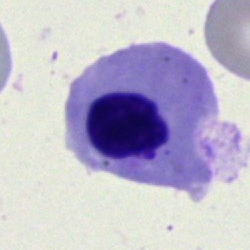
This is a normoblast.